Field centered on one cell · bone marrow smear · MGG-stained: 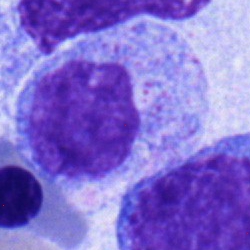

Cell type = promyelocyte.